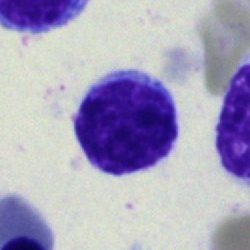 Classification = lymphocyte.